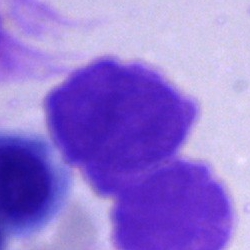An artifact on a bone marrow smear.